M8 digital microscope (Precipoint), 100× oil immersion; peripheral blood smear; cell of interest centered in the field.
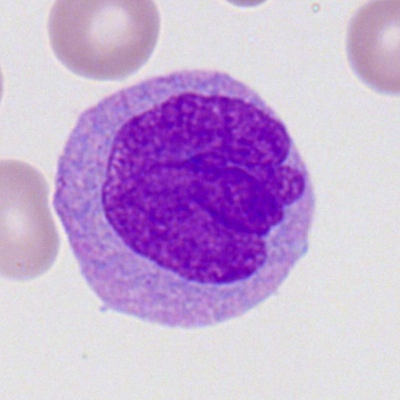Specimen: peripheral blood smear.
Morphological class: myeloid blast.
Lineage: myeloid.